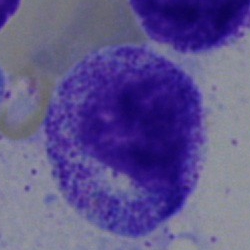
A myelocyte.